Bone marrow smear:
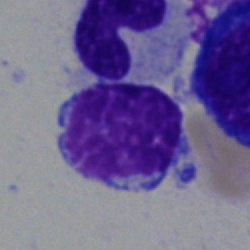
Cell at the center identified as a lymphocyte.